Bone marrow smear. Single-cell crop: 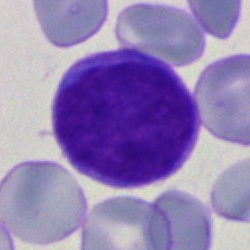

A blast cell.